Bone marrow aspirate smear — 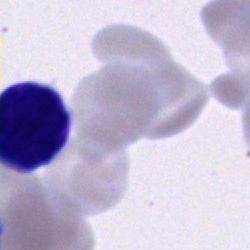

Specimen: bone marrow smear.
Morphological class: unidentifiable cell.